Bone marrow smear — 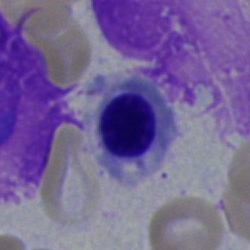 Q: What is shown here?
A: It is a nucleated red cell.